Peripheral blood smear
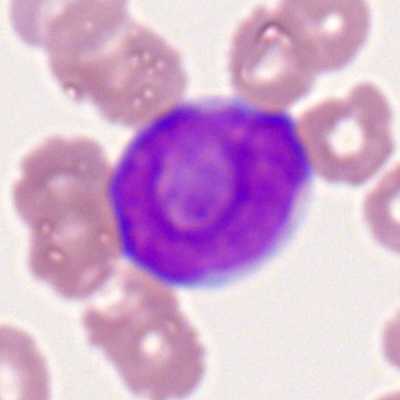

Impression → myeloid blast.